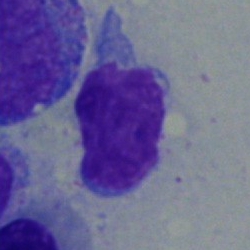 Bone marrow smear showing a lymphocyte.